Bone marrow smear — 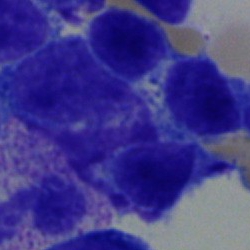Q: Which cell type is shown here?
A: A lymphocyte.